Bone marrow smear · 250×250 px — 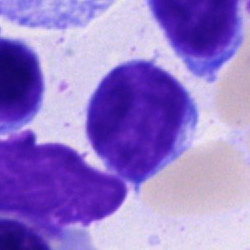
Morphological class: lymphocyte.